Brightfield microscopy, 40× oil immersion; bone marrow smear.
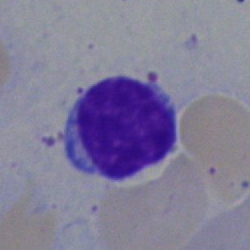 Morphology → lymphocyte.